Bone marrow aspirate smear.
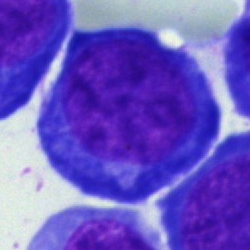
Cell type — proerythroblast.